Bone marrow aspirate smear; 250 by 250 pixels
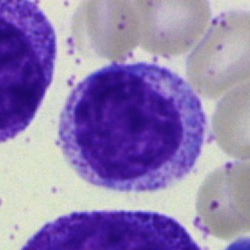Morphology — myelocyte.